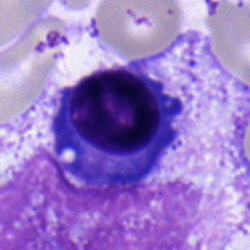 Cell type — plasmacyte.